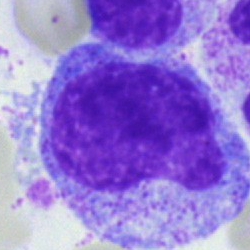Cell — progranulocyte.